Bone marrow aspirate smear — 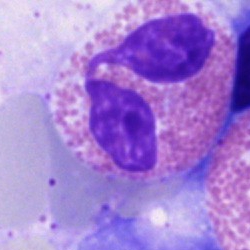

Morphology consistent with an eosinophil.